Bone marrow aspirate smear. Field centered on one cell:
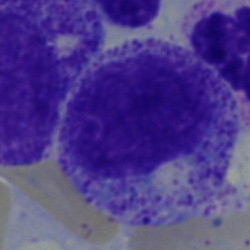 Impression — myelocyte.